Bone marrow aspirate smear · May-Grünwald-Giemsa stain: 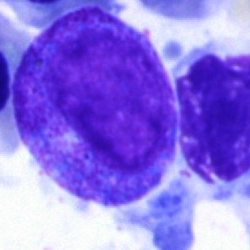The cell type is promyelocyte.